Bone marrow smear:
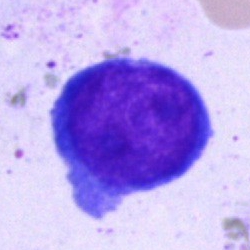
{"cell_type": "blast"}